250 by 250 pixels; bone marrow smear.
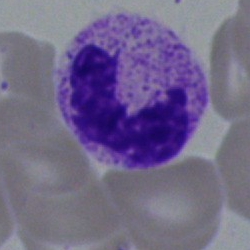
Showing a stab cell.